Bone marrow aspirate smear
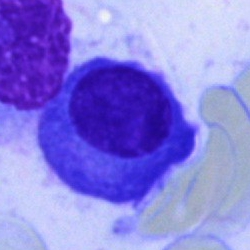

Morphology → plasmacyte.